Bone marrow aspirate smear: 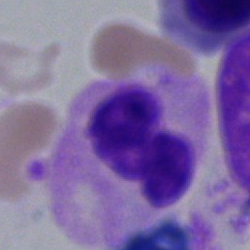 Cell at the center identified as a band neutrophil.